MGG-stained · bone marrow aspirate smear — 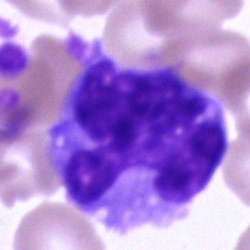Specimen: bone marrow aspirate smear.
Cell type: monocyte.